Bone marrow smear
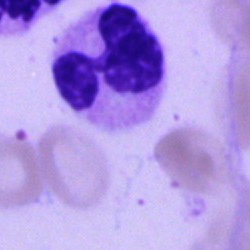

Impression — neutrophil (segmented).